Peripheral blood film; image size 360×363 — 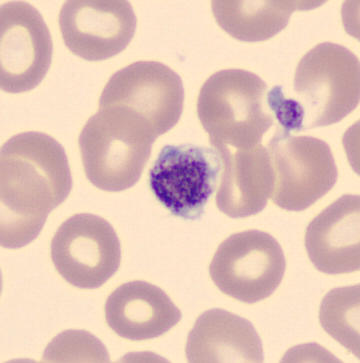Morphology → platelet.